Bone marrow smear.
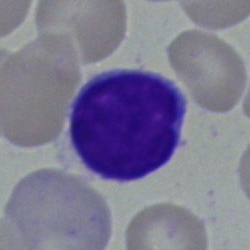 A lymphocyte.